Bone marrow aspirate smear — 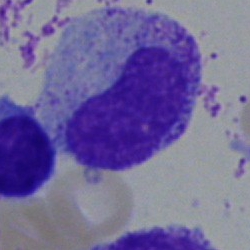

Specimen: bone marrow smear.
Morphological class: metamyelocyte.
Lineage: myeloid.